250 by 250 pixels; bone marrow smear: 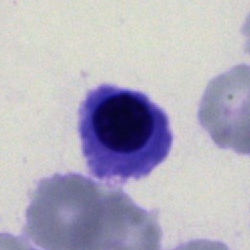Cell type: nucleated red cell.